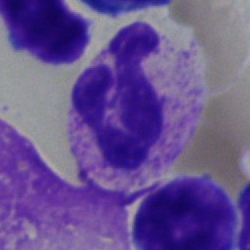

Bone marrow aspirate smear, cell at the center — segmented neutrophil.